40× objective, oil immersion. Bone marrow aspirate smear: 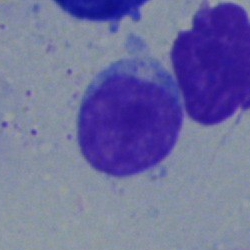

Specimen: bone marrow aspirate smear.
Classification: lymphocyte.
Lineage: lymphoid.